Bone marrow smear
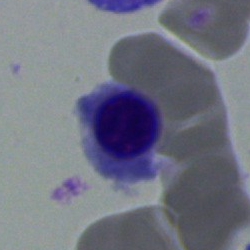{"cell_type": "normoblast", "lineage": "erythroid"}